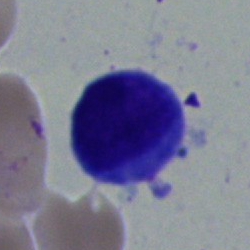

Lymphocyte.